Bone marrow smear: 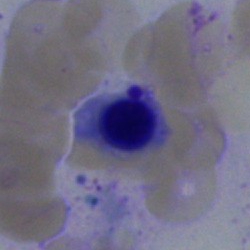 {"cell_type": "erythroblast", "lineage": "erythroid"}